Bone marrow smear.
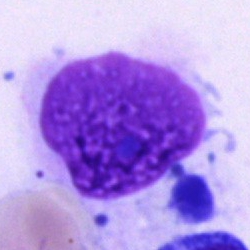

Specimen: bone marrow smear.
Morphological class: artefact.